Cropped around one cell; brightfield, 40× oil-immersion objective; bone marrow smear: 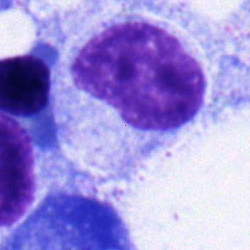

Metamyelocyte.